Romanowsky-stained. Cropped around one cell. Peripheral blood film
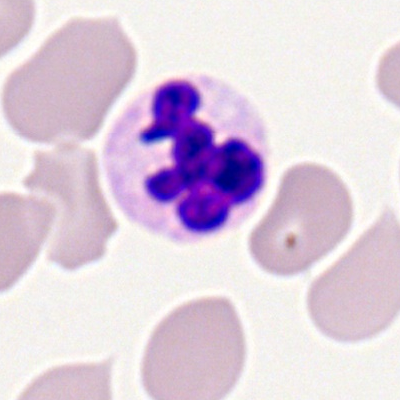 The cell shown is a segmented neutrophil.